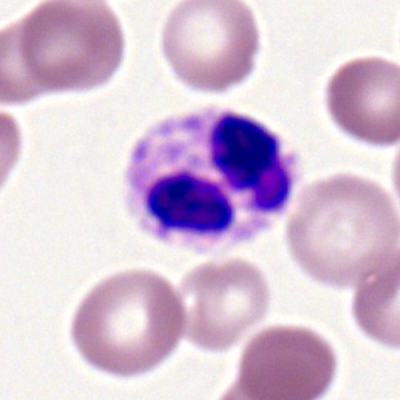
Morphological class: segmented neutrophil.